Bone marrow smear
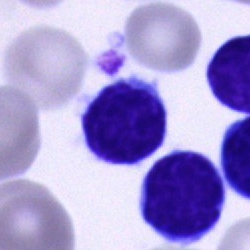Q: What is the morphological classification of this cell?
A: A lymphocyte.